Bone marrow smear
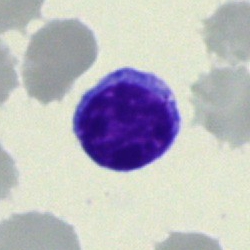 Specimen: bone marrow smear.
Cell: lymphocyte.
Lineage: lymphoid.